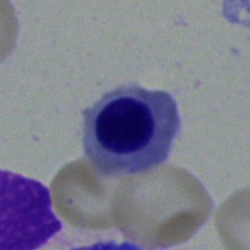{"cell_type": "nucleated red blood cell", "lineage": "erythroid"}